Bone marrow aspirate smear:
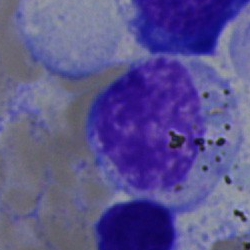 This is a myelocyte.